Bone marrow smear
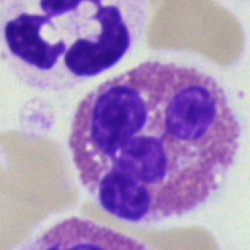 Q: What is the morphological classification of this cell?
A: Eosinophilic granulocyte.